Bone marrow aspirate smear:
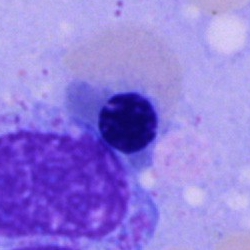
Morphology consistent with a normoblast.